Bone marrow smear — 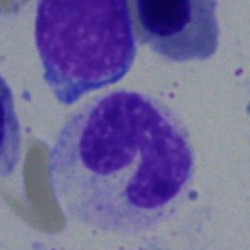

The classification is band neutrophil.